Bone marrow smear — 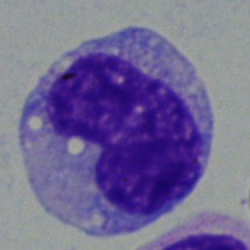

Morphology consistent with a monocyte.